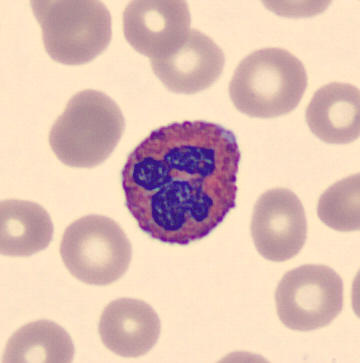

Classification = eosinophilic granulocyte.